Bone marrow smear — 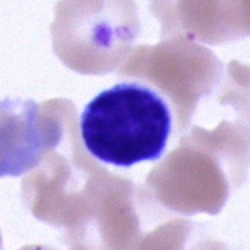 Morphology — unidentifiable cell.